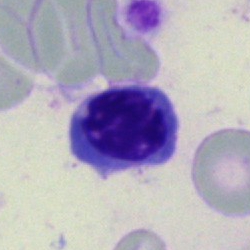Q: What cell is this?
A: A normoblast.